Bone marrow smear: 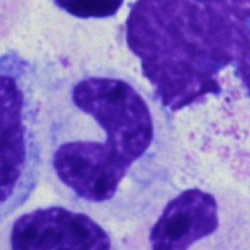This is a segmented neutrophil.